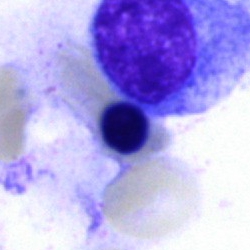Cell type — nucleated red cell.